Image size 250×250 · bone marrow smear:
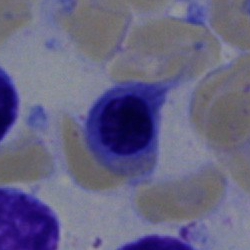 {"cell_type": "normoblast", "lineage": "erythroid"}